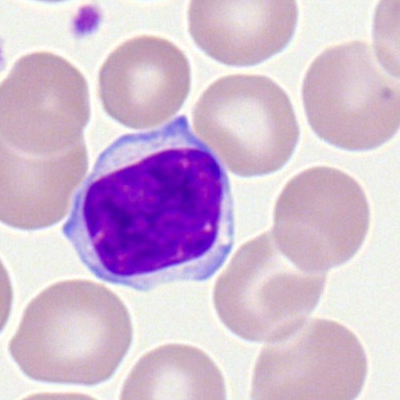Q: What type of cell is this?
A: This is a lymphocyte.